Bone marrow smear. Single-cell crop. 250×250:
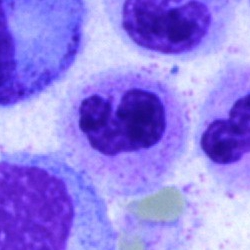 Morphology consistent with a segmented neutrophil.